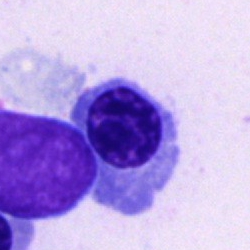
Q: Which cell type is shown here?
A: It is an erythroblast.